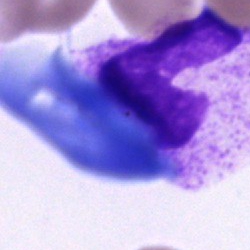
Bone marrow smear showing an unidentifiable cell.